Peripheral blood smear — 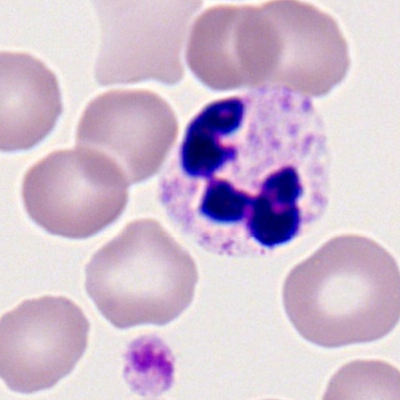
Impression → polymorphonuclear neutrophil.